Bone marrow smear. 250×250:
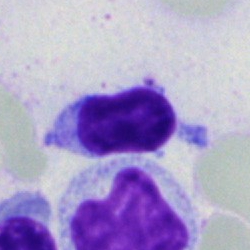

The morphological class is lymphocyte.